400×400 px · peripheral blood smear · field centered on one cell: 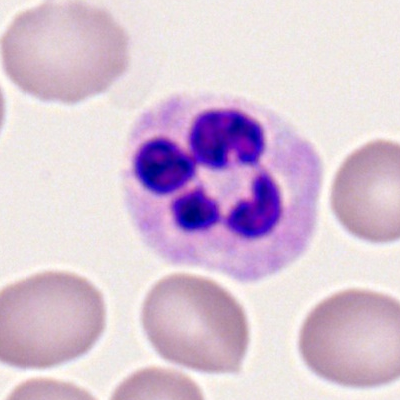Q: What type of cell is this?
A: It is a polymorphonuclear neutrophil.